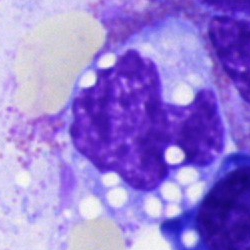

Morphology — monocyte.